Romanowsky-type stain. Peripheral blood film:
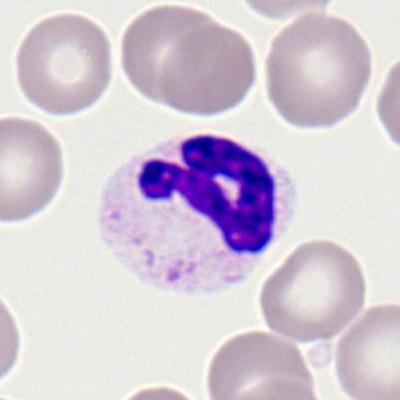
Classification = segmented neutrophil.